Bone marrow smear: 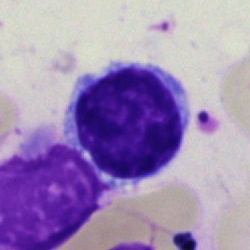Cell at the center identified as a lymphocyte.